MGG-stained · 250×250 px · bone marrow aspirate smear:
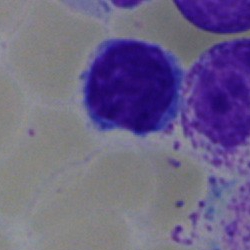Lymphocyte.